Bone marrow aspirate smear · cropped around one cell:
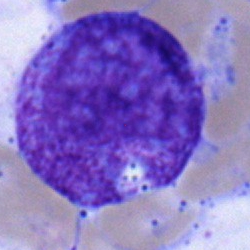
Morphology — myelocyte.